Peripheral blood smear:
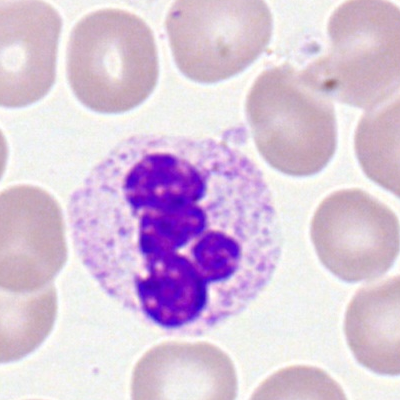 The cell is polymorphonuclear neutrophil.